MGG-stained. Bone marrow smear
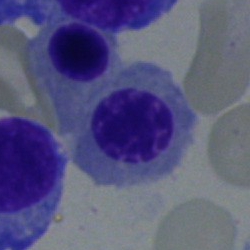

Cell type — nucleated red cell.